Bone marrow aspirate smear: 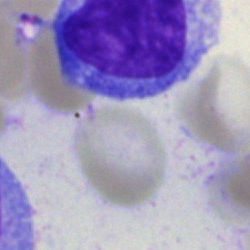

Blast cell.